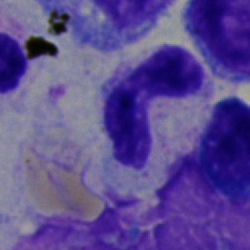
Stab cell.